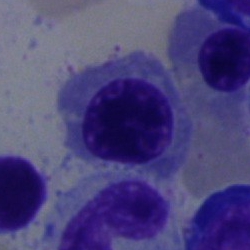Q: What cell is this?
A: It is an erythroblast.